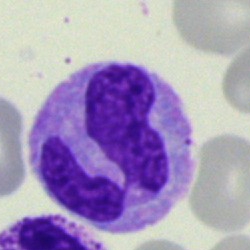

Specimen: bone marrow smear.
Classification: monocyte.
Lineage: myeloid.